Peripheral blood film:
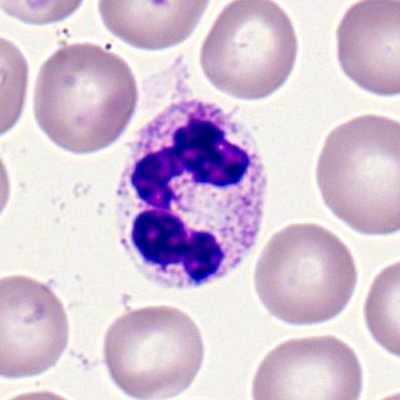

Showing a polymorphonuclear neutrophil.